Field centered on one cell · bone marrow aspirate smear · MGG-stained — 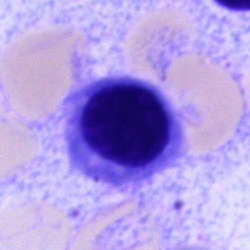 The cell type is nucleated red cell.